Pappenheim-stained; brightfield microscopy, 40× oil immersion; bone marrow smear:
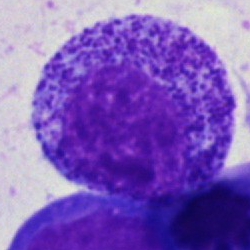
This is a progranulocyte.